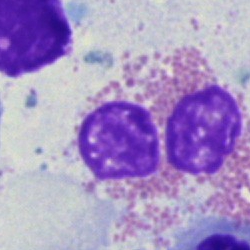

Specimen: bone marrow aspirate smear.
Morphological class: eosinophilic granulocyte.
Lineage: myeloid.